Brightfield, 40× oil-immersion objective · bone marrow smear: 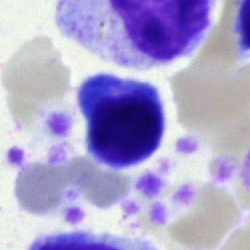Q: What is shown here?
A: This is a lymphocyte.